Bone marrow aspirate smear: 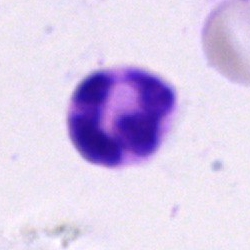

Q: Which cell type is shown here?
A: A polymorphonuclear neutrophil.